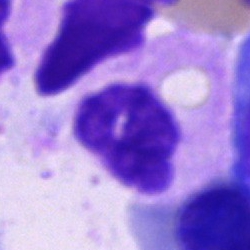Cell type — polymorphonuclear neutrophil.